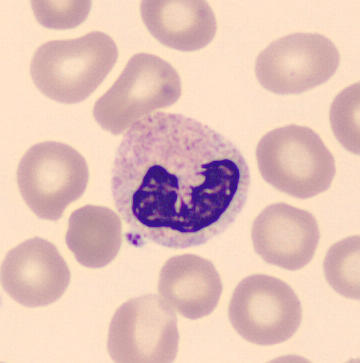Morphology → neutrophil (segmented).

Acquisition: Peripheral blood smear. Single-cell crop. May Grünwald-Giemsa stain.